Bone marrow aspirate smear: 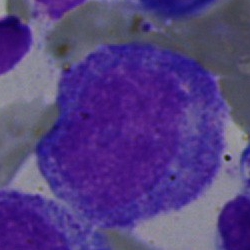 Cell: progranulocyte.